Bone marrow smear:
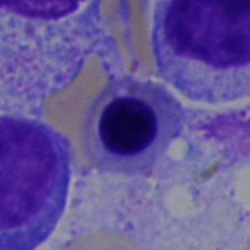

Q: Identify the cell.
A: A nucleated red blood cell.